Bone marrow aspirate smear:
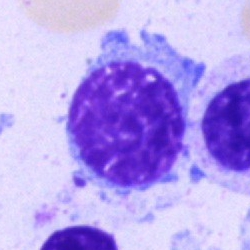 Showing a lymphocyte.